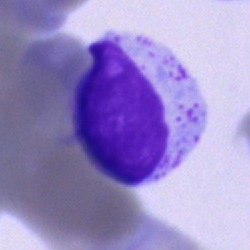
{"cell_type": "unidentifiable cell"}